Bone marrow aspirate smear: 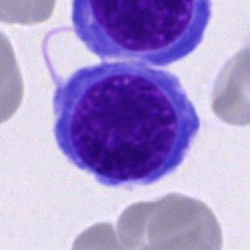Morphology consistent with a nucleated red blood cell.